Peripheral blood smear; Romanowsky-type stain: 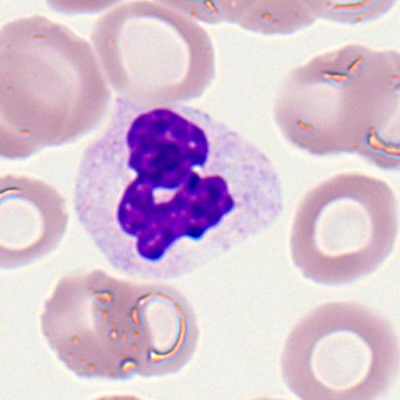 Neutrophil (segmented).